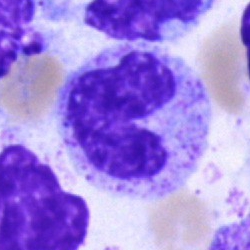Single-cell crop from a bone marrow smear: neutrophil (band).